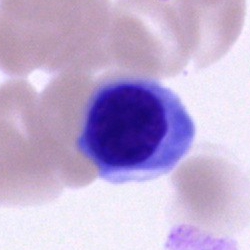 Morphological class: erythroblast.